250 by 250 pixels · MGG-stained · bone marrow smear — 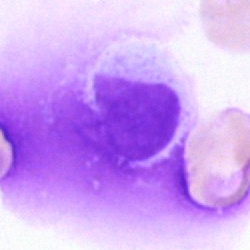 Q: What is shown here?
A: Artifact.